Image size 250×250 · bone marrow aspirate smear · brightfield microscopy, 40× oil immersion: 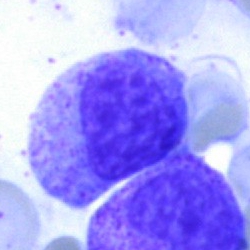
An unidentifiable cell.